Bone marrow aspirate smear; brightfield microscopy, 40× oil immersion — 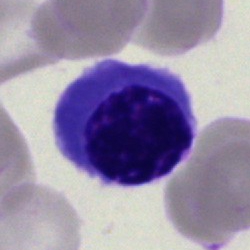Morphological class: erythroblast.